Single-cell crop. Bone marrow smear: 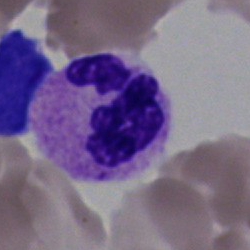
The cell shown is a neutrophil (segmented).